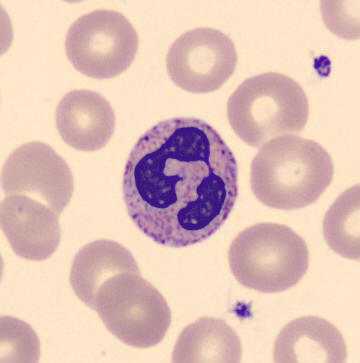 Cell type — segmented neutrophil.